Single-cell crop; bone marrow smear.
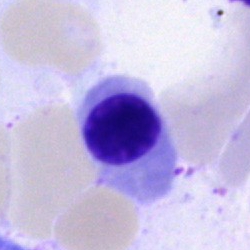

Morphology consistent with a nucleated red cell.